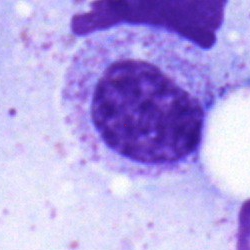 Classification — myelocyte.